40× objective, oil immersion; bone marrow smear; 250×250 px — 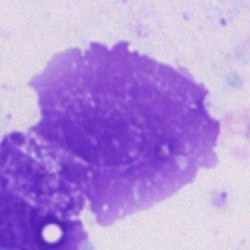The classification is artefact.